Bone marrow aspirate smear
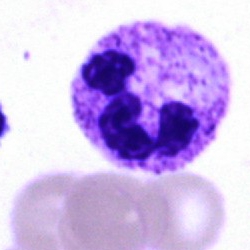Specimen: bone marrow aspirate smear.
Classification: neutrophil (segmented).
Lineage: myeloid.